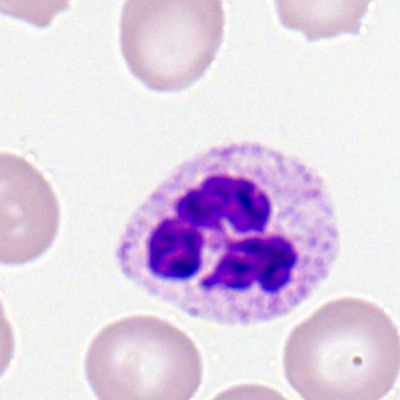

Q: What type of cell is this?
A: Segmented neutrophil.